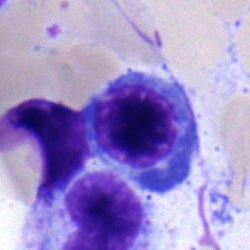

Q: Identify the cell.
A: Segmented neutrophil.